Bone marrow smear.
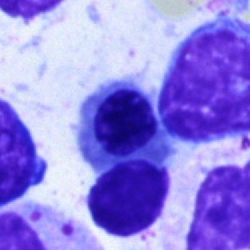Q: What is shown here?
A: Nucleated red blood cell.